Bone marrow smear. 250×250. MGG-stained:
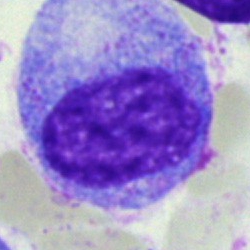
Classification = promyelocyte.